Bone marrow smear: 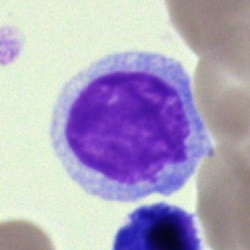Q: Which cell type is shown here?
A: Lymphocyte.